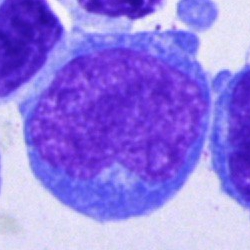Specimen: bone marrow smear.
Classification: blast.